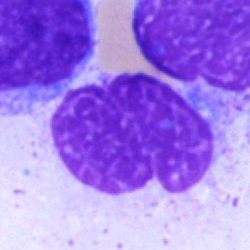

Single-cell crop from a bone marrow smear: artefact.